Bone marrow aspirate smear. Pappenheim-stained.
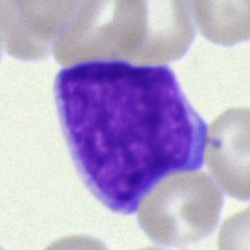

Showing a blast cell.